250×250 px. Bone marrow smear
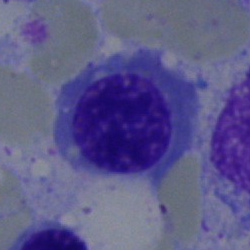Specimen: bone marrow smear.
Morphological class: nucleated red blood cell.
Lineage: erythroid.